40× objective, oil immersion; cell of interest centered in the field; bone marrow aspirate smear.
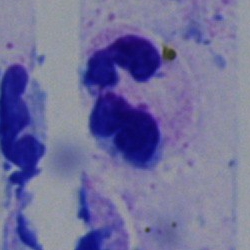Q: Identify the cell.
A: Segmented neutrophil.